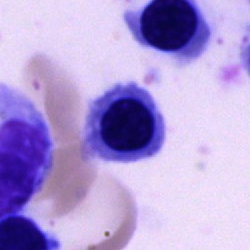Showing a nucleated red blood cell.